Cropped around one cell. Bone marrow aspirate smear. 250 by 250 pixels — 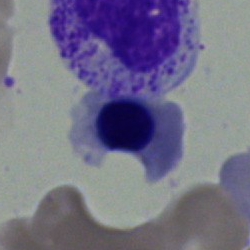

The cell type is nucleated red cell.